100× objective, oil immersion · peripheral blood smear — 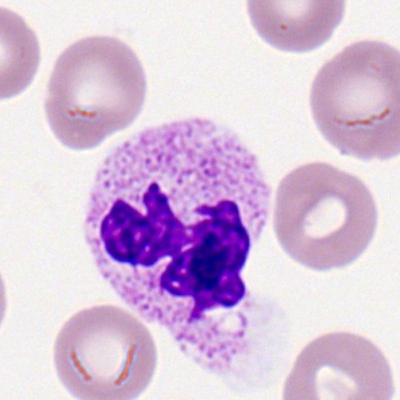

Neutrophil (segmented).